Bone marrow smear · MGG-stained · 250×250 — 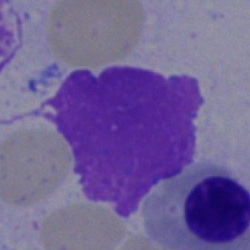

Q: What is shown here?
A: An artifact.